Bone marrow aspirate smear
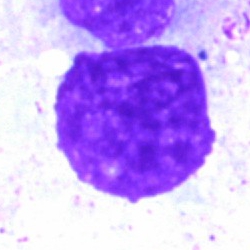 Showing an artefact.